CellaVision DM96 digital cell image · peripheral blood smear: 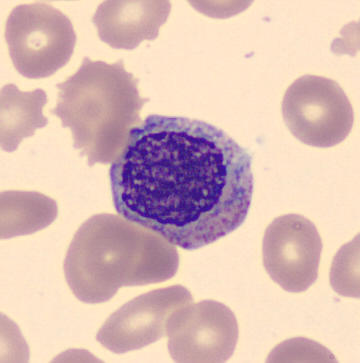
Cell type: myelocyte.